Bone marrow aspirate smear:
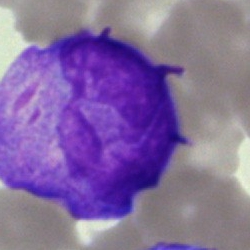 Blast cell.